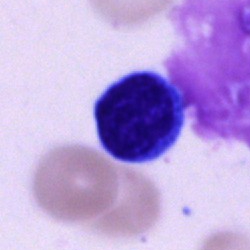
Showing a lymphocyte.